Bone marrow aspirate smear
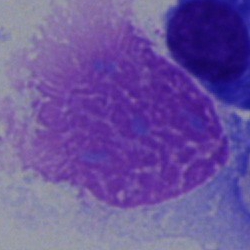 Morphological class: artifact.